Bone marrow smear:
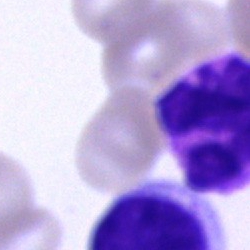Morphological class: neutrophil (segmented).